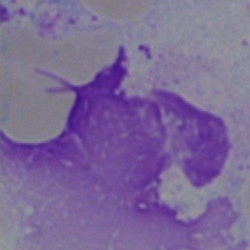 Cell = artifact.